Bone marrow aspirate smear — 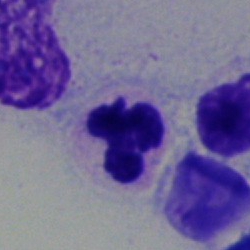
Cell at the center identified as a segmented neutrophil.